250×250 · bone marrow smear: 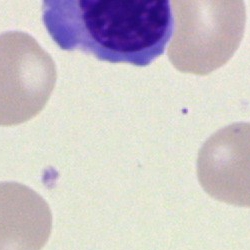 An unidentifiable cell.